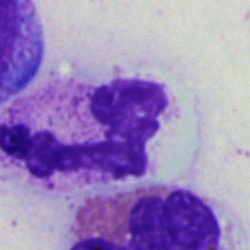
A neutrophil (segmented).